May-Grünwald-Giemsa stain. Bone marrow smear.
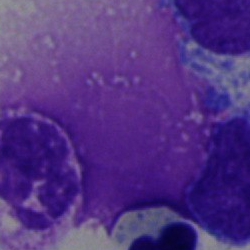Morphology consistent with an artefact.